Bone marrow aspirate smear. Cell of interest centered in the field.
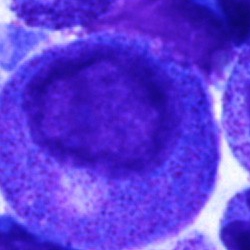
Cell type = progranulocyte.